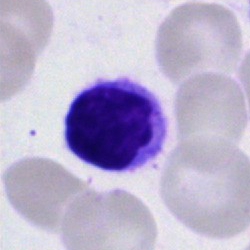Cell: lymphocyte.